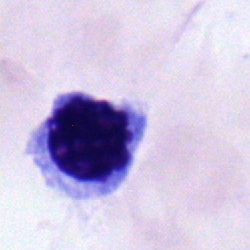
The cell type is nucleated red cell.